Bone marrow aspirate smear · 40× oil immersion · 250×250:
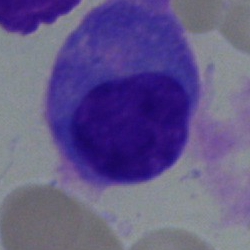
Specimen: bone marrow aspirate smear.
Morphological class: plasmacyte.
Lineage: lymphoid.